Bone marrow smear · 40× objective, oil immersion — 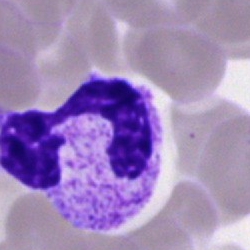{"cell_type": "neutrophil (segmented)"}